Bone marrow smear.
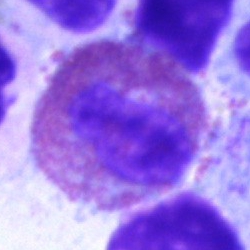Morphology consistent with an eosinophil.